Bone marrow aspirate smear:
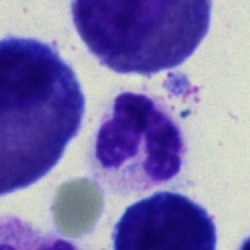

Cell type — segmented neutrophil.